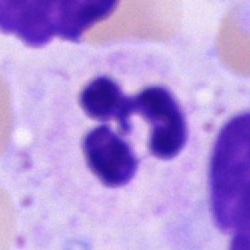Cell — segmented neutrophil.